Bone marrow smear. 250×250
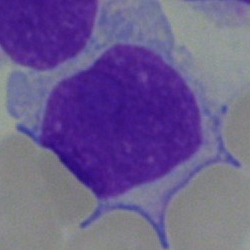
Q: What is shown here?
A: Blast.